Bone marrow smear. 40× oil immersion — 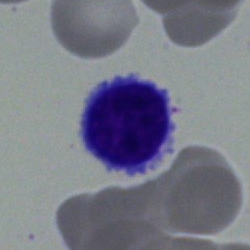 The cell shown is a lymphocyte.